250×250 · bone marrow smear — 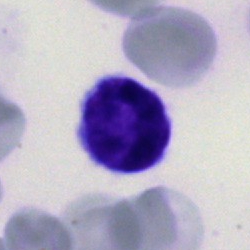
Morphology → lymphocyte.